Peripheral blood film:
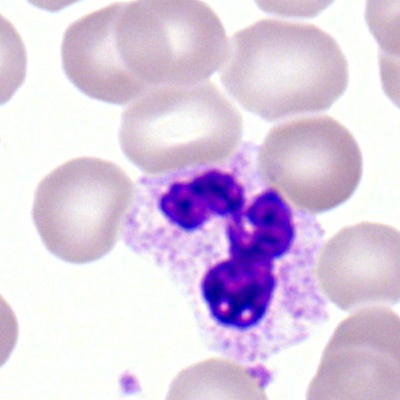 Morphology consistent with a polymorphonuclear neutrophil.